Peripheral blood film.
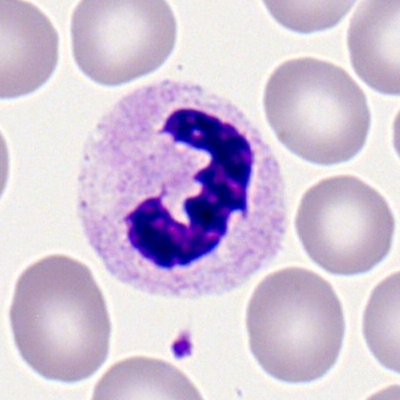Specimen: peripheral blood film.
Classification: polymorphonuclear neutrophil.